Pappenheim-stained. Bone marrow smear:
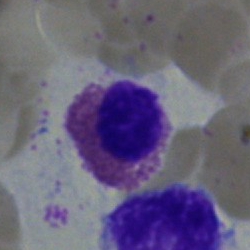Classification: eosinophil.